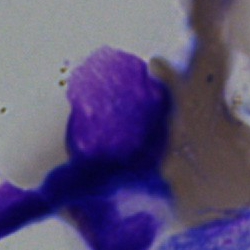 Artifact.